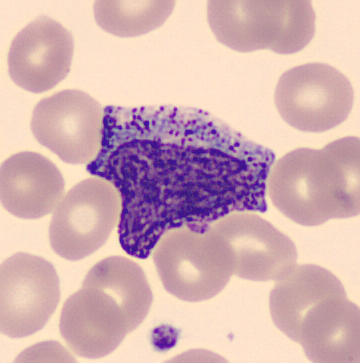 Peripheral blood film. A myelocyte.